Image size 250×250 · bone marrow smear: 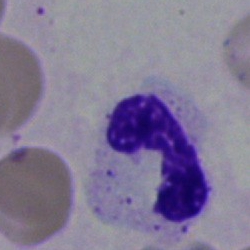
Showing a neutrophil (band).